Bone marrow aspirate smear.
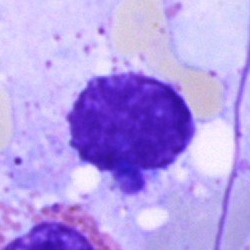

Q: What is shown here?
A: Artefact.